Bone marrow smear.
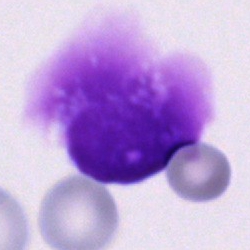The cell shown is an artifact.